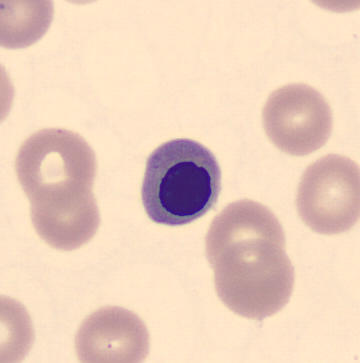From a peripheral blood smear: a normoblast.